Bone marrow smear.
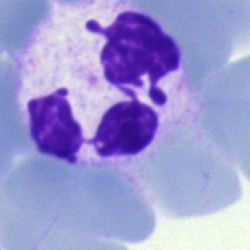
Morphology consistent with a polymorphonuclear neutrophil.